Cell of interest centered in the field; bone marrow aspirate smear; 250×250: 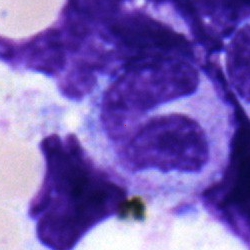
Impression → neutrophil (segmented).